Bone marrow aspirate smear; 250×250
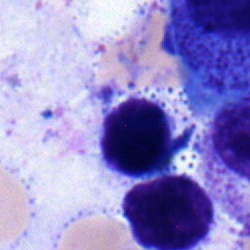

Cell — lymphocyte.